Peripheral blood smear: 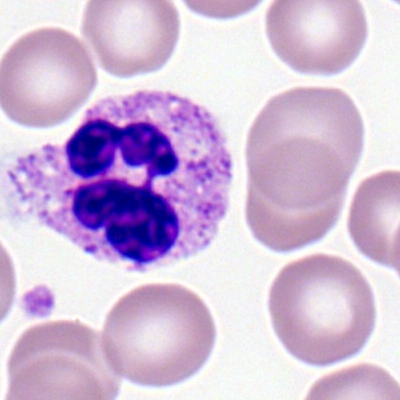 Impression → neutrophil (segmented).